Bone marrow smear:
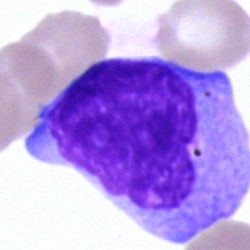

Q: Identify the cell.
A: It is a monocyte.